Image size 250×250 · bone marrow aspirate smear.
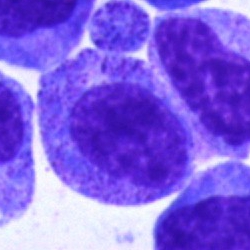

The cell shown is a promyelocyte.